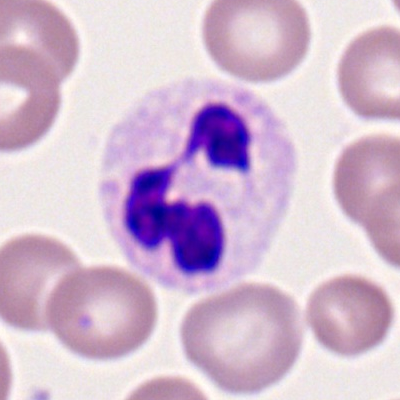
Neutrophil (segmented).